Bone marrow smear. Cell of interest centered in the field
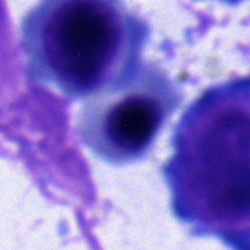
{"cell_type": "nucleated red cell", "lineage": "erythroid"}